250×250 px; bone marrow smear; cell of interest centered in the field
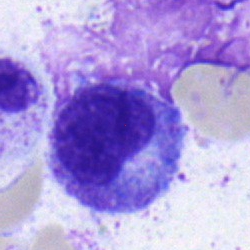Impression → metamyelocyte.